Brightfield microscopy, 40× oil immersion. Cropped around one cell. Bone marrow aspirate smear — 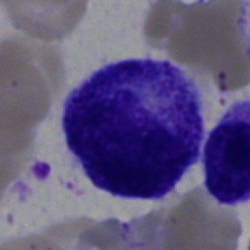
Cell = promyelocyte.